Bone marrow smear · 250×250 · MGG-stained
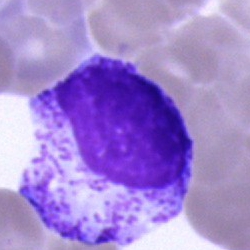 Specimen: bone marrow aspirate smear.
Cell: myelocyte.
Lineage: myeloid.